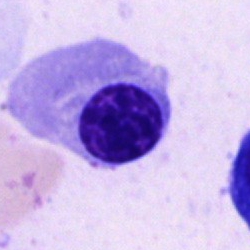
Specimen: bone marrow aspirate smear.
Morphological class: erythroblast.